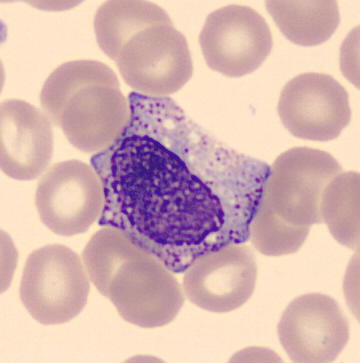

Image: Peripheral blood film. Field centered on one cell.

Q: What is this?
A: It is a myelocyte.